Bone marrow aspirate smear — 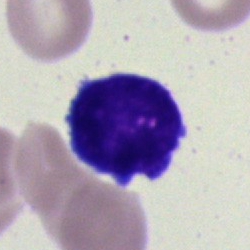 The classification is lymphocyte.